May-Grünwald-Giemsa/Pappenheim stain; bone marrow aspirate smear: 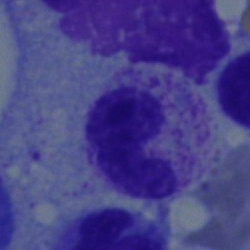
Cell = band-form neutrophil.